250 by 250 pixels; bone marrow aspirate smear; May-Grünwald-Giemsa/Pappenheim stain:
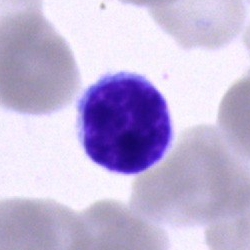

Showing a lymphocyte.